Single-cell crop · bone marrow smear: 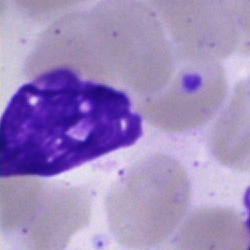 Q: What is shown here?
A: It is an artefact.